Bone marrow smear. 250 by 250 pixels.
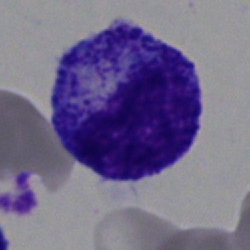
Cell at the center identified as a promyelocyte.